MGG-stained. Bone marrow smear:
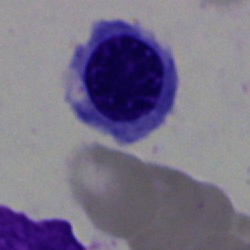

Morphology consistent with a nucleated red cell.